Bone marrow smear — 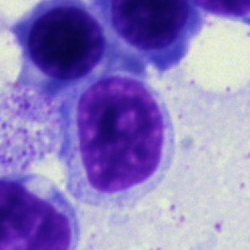
Morphological class — lymphocyte.